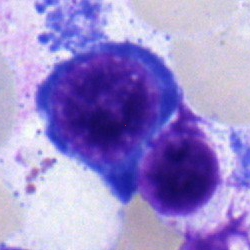
Q: What is the morphological classification of this cell?
A: A nucleated red blood cell.